Bone marrow aspirate smear
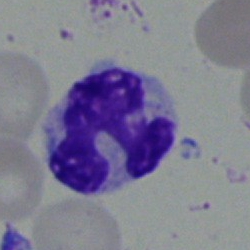 The cell shown is a monocyte.